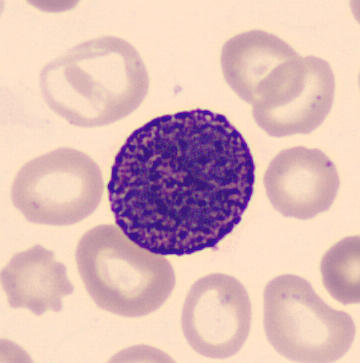

Image: 360 by 363 pixels · peripheral blood film.

Morphology consistent with a basophilic granulocyte.